Bone marrow aspirate smear: 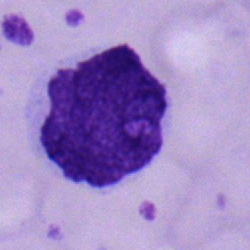Morphology — lymphocyte.